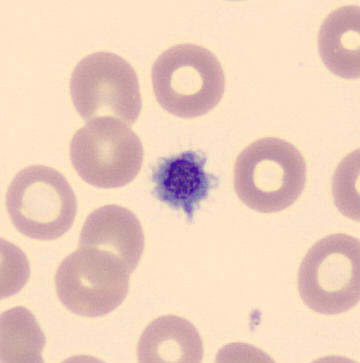 Platelet.